Bone marrow aspirate smear. 250 by 250 pixels. MGG-stained:
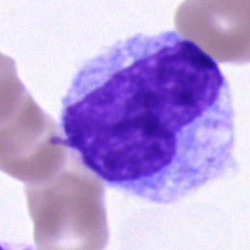 Specimen: bone marrow smear.
Morphological class: monocyte.
Lineage: myeloid.